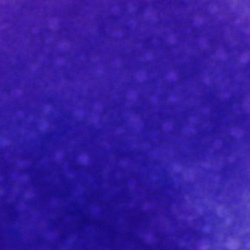
Cell type — artefact.